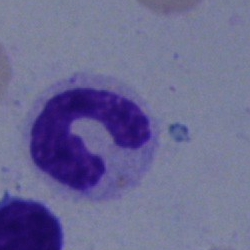

Specimen: bone marrow aspirate smear.
Morphological class: polymorphonuclear neutrophil.
Lineage: myeloid.